Bone marrow smear
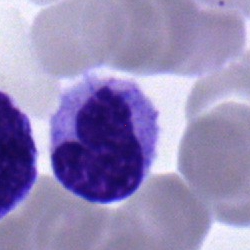 A band-form neutrophil.